Bone marrow smear.
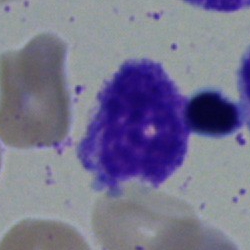
Morphology consistent with a myelocyte.